250×250; bone marrow smear:
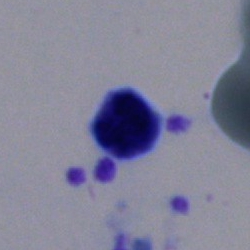
Showing a lymphocyte.